Peripheral blood smear · Romanowsky-stained.
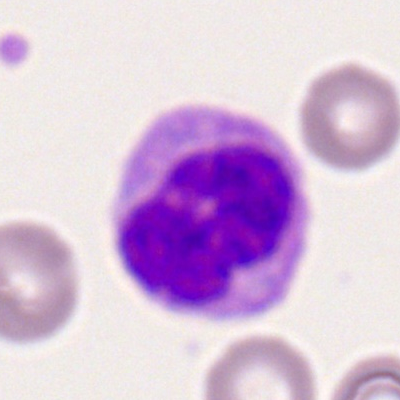 Cell at the center identified as a monocyte.